Bone marrow smear:
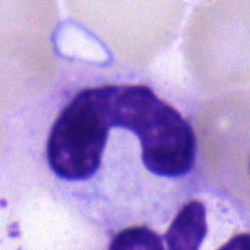
Specimen: bone marrow aspirate smear.
Classification: band neutrophil.
Lineage: myeloid.